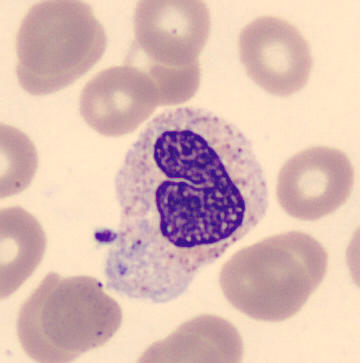
Q: What is shown here?
A: This is a metamyelocyte. Field centered on one cell; peripheral blood film.